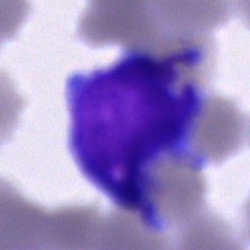Morphological class — blast.